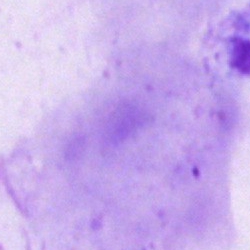 Q: What is shown here?
A: It is an artefact.